Bone marrow aspirate smear: 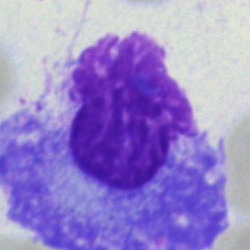Cell type — artefact.